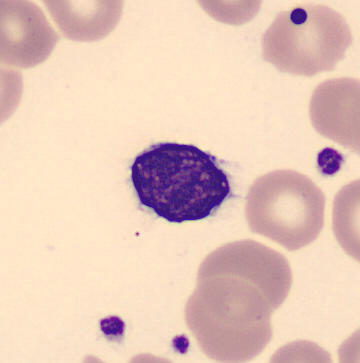Image: Peripheral blood smear.

Morphology consistent with a lymphocyte.